Cell of interest centered in the field; peripheral blood film.
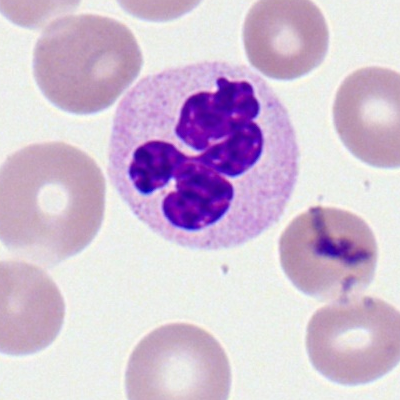

Showing a neutrophil (segmented).